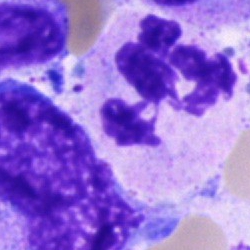

Specimen: bone marrow aspirate smear.
Cell: segmented neutrophil.
Lineage: myeloid.